Bone marrow aspirate smear — 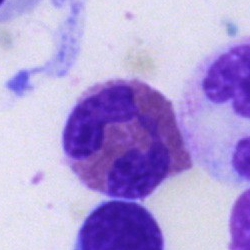 This is an eosinophil.